Bone marrow smear: 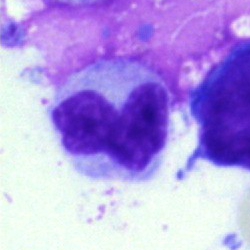Morphology consistent with a stab cell.